Bone marrow aspirate smear; brightfield, 40× oil-immersion objective:
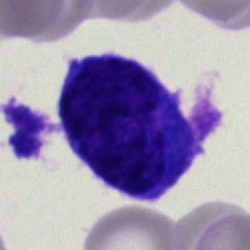
Morphological class = monocyte.